40× objective, oil immersion. Bone marrow smear
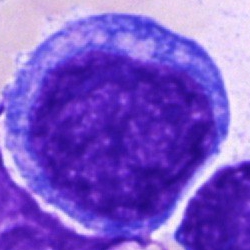
Q: What type of cell is this?
A: This is a blast.